Bone marrow smear.
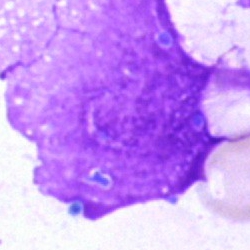Showing an artifact.